Bone marrow smear. 250 by 250 pixels
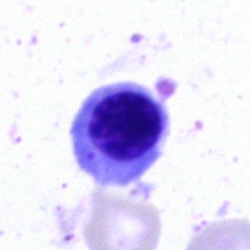Morphological class = erythroblast.